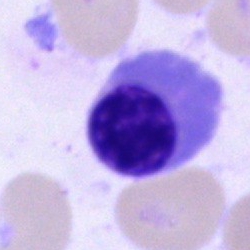Specimen: bone marrow smear.
Classification: nucleated red blood cell.
Lineage: erythroid.